Bone marrow smear
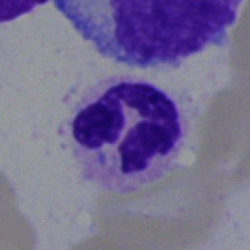 Morphological class = neutrophil (segmented).